Bone marrow aspirate smear.
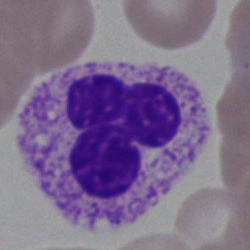

Showing a segmented neutrophil.